40× oil immersion; bone marrow smear:
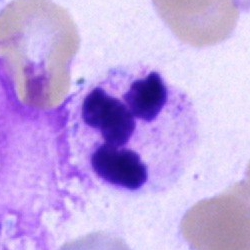
Q: Which cell type is shown here?
A: Segmented neutrophil.